Cell of interest centered in the field · bone marrow smear.
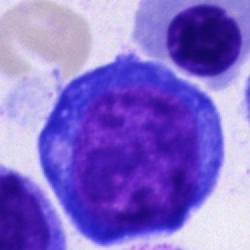

The cell is proerythroblast.